Image size 250×250. Bone marrow aspirate smear
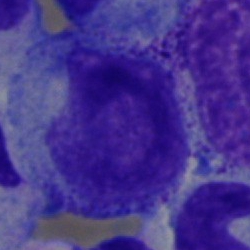

The classification is promyelocyte.